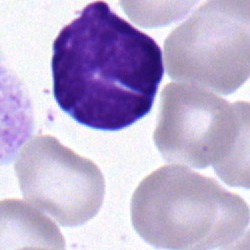 Q: Which cell type is shown here?
A: It is a lymphocyte.